Bone marrow smear: 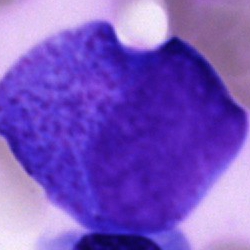 Cell at the center identified as a promyelocyte.